Bone marrow smear · brightfield, 40× oil-immersion objective — 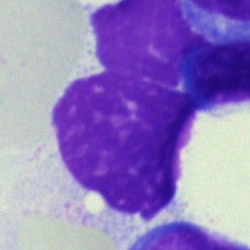{"cell_type": "artifact"}